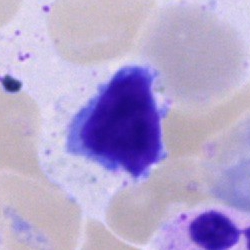
Morphology → lymphocyte.